Bone marrow aspirate smear · 250×250 px: 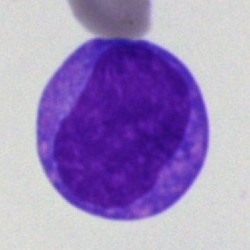
This is a blast cell.